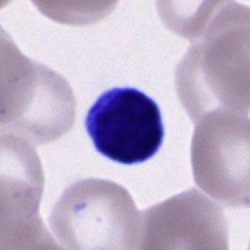 Specimen: bone marrow smear.
Cell: lymphocyte.
Lineage: lymphoid.